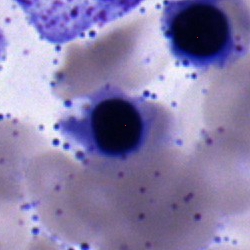
Morphology consistent with a nucleated red blood cell.